May-Grünwald-Giemsa/Pappenheim stain · bone marrow aspirate smear · 250×250 px
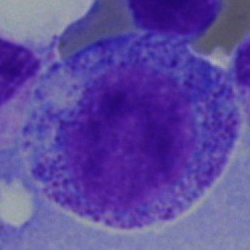 Morphological class = promyelocyte.